Bone marrow aspirate smear.
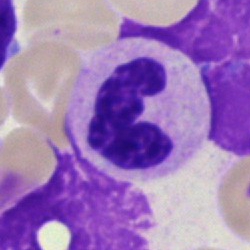

Morphology → segmented neutrophil.